Bone marrow smear. 40× objective, oil immersion. Single-cell crop:
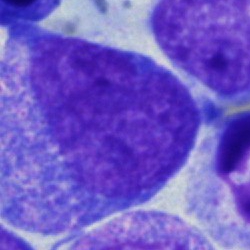 Q: What is the morphological classification of this cell?
A: A blast.